Bone marrow aspirate smear:
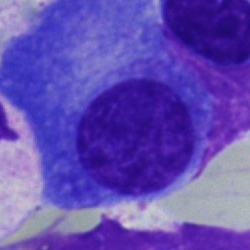This is a plasmacyte.